Bone marrow aspirate smear.
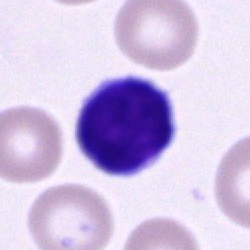
Classification — lymphocyte.